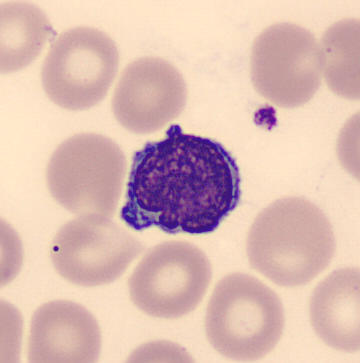

Preparation: Peripheral blood film.
Cell at the center identified as a lymphocyte.